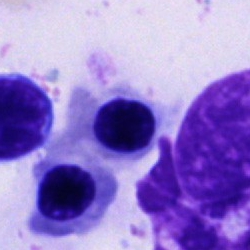 A nucleated red cell on a bone marrow smear.